40× oil immersion; bone marrow aspirate smear.
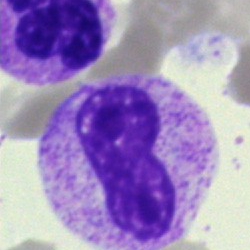Specimen: bone marrow smear.
Classification: band-form neutrophil.
Lineage: myeloid.